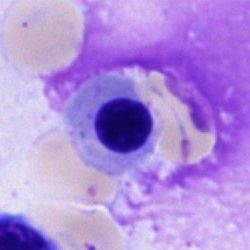

The cell shown is an erythroblast.